Pappenheim-stained. Bone marrow aspirate smear: 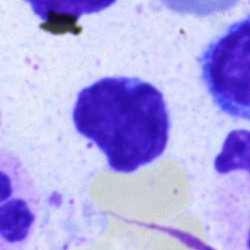
Specimen: bone marrow aspirate smear.
Cell: lymphocyte.
Lineage: lymphoid.